Cell of interest centered in the field · bone marrow smear — 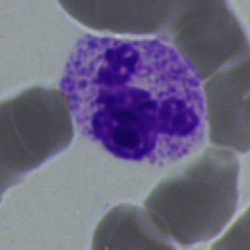Showing a segmented neutrophil.